250×250; bone marrow aspirate smear; brightfield microscopy, 40× oil immersion:
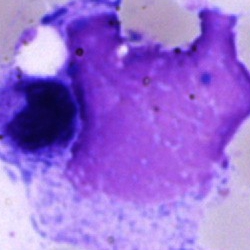

Showing an artefact.